Field centered on one cell · bone marrow aspirate smear · 250 by 250 pixels.
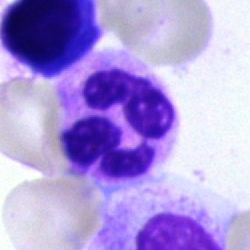Q: Identify the cell.
A: It is a neutrophil (segmented).